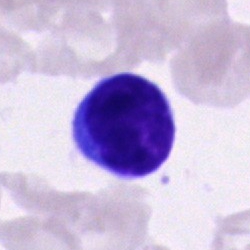
A lymphocyte.